Bone marrow smear.
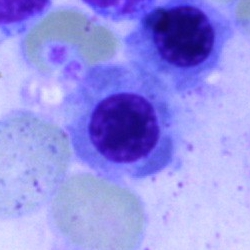

This is a nucleated red blood cell.